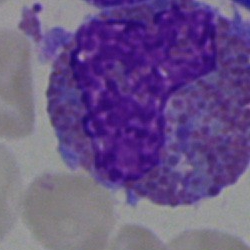
Bone marrow aspirate smear, cell at the center — eosinophil.